Brightfield, 40× oil-immersion objective; bone marrow aspirate smear — 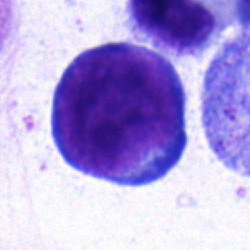Cell at the center identified as a pronormoblast.